Peripheral blood film:
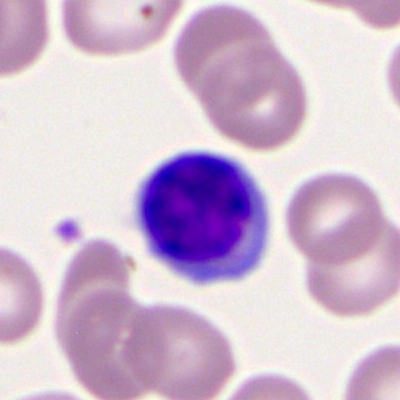
Morphology consistent with a lymphocyte.